Bone marrow aspirate smear; 40× oil immersion; May-Grünwald-Giemsa/Pappenheim stain
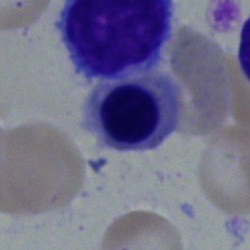
Cell type — nucleated red cell.